Bone marrow aspirate smear: 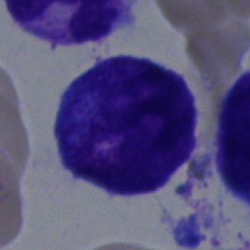

Specimen: bone marrow smear.
Cell: progranulocyte.